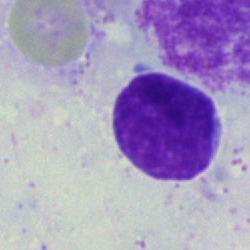

Cell = lymphocyte.